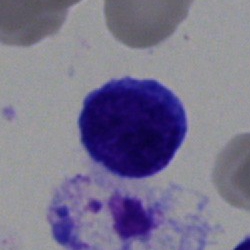 Morphology → lymphocyte.